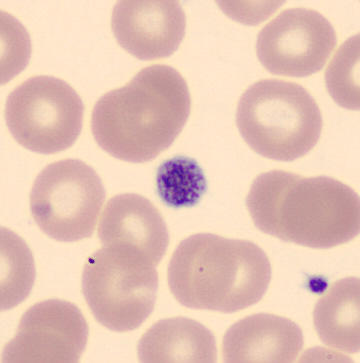

Preparation: CellaVision DM96 digital cell image; 360×363 px. Specimen: peripheral blood film.
Morphological class: platelet.